Bone marrow smear: 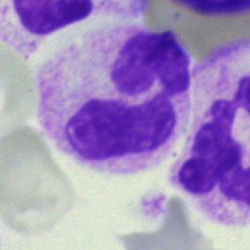
Q: Identify the cell.
A: Neutrophil (segmented).